Bone marrow smear:
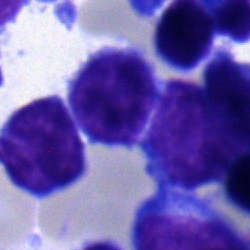

Cell = lymphocyte.